Romanowsky stain. Peripheral blood film — 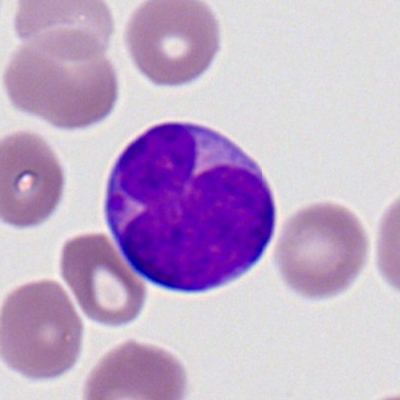

Morphology consistent with a myeloid blast.